Pappenheim-stained. Single-cell crop. Bone marrow aspirate smear.
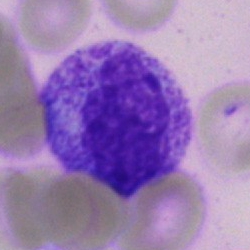Classification — myelocyte.